Bone marrow aspirate smear
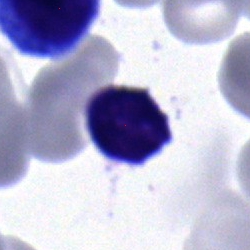

{"cell_type": "lymphocyte", "lineage": "lymphoid"}